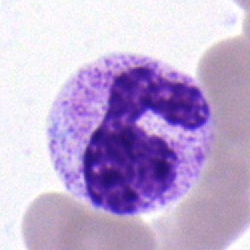

Specimen: bone marrow smear.
Cell: neutrophil (band).
Lineage: myeloid.